Bone marrow smear. Brightfield, 40× oil-immersion objective:
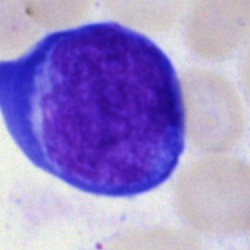
Lymphocyte (immature).